Bone marrow smear · brightfield, 40× oil-immersion objective — 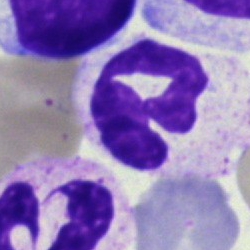Impression — segmented neutrophil.